Bone marrow aspirate smear
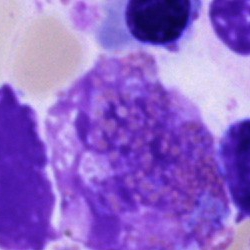The classification is artefact.